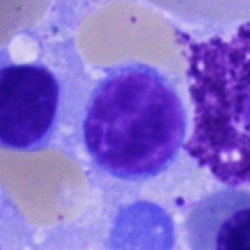Showing a lymphocyte.